Bone marrow smear · MGG-stained · 250×250
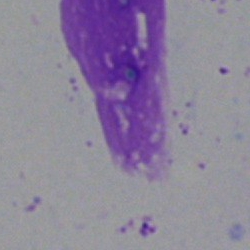This is an artefact.